May-Grünwald-Giemsa/Pappenheim stain; bone marrow smear: 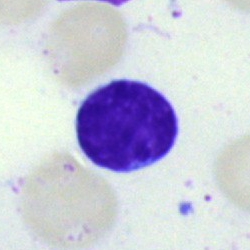

Classification: lymphocyte.